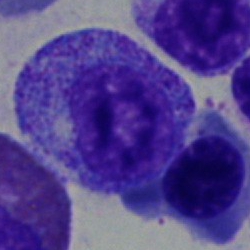
Morphological class: promyelocyte.